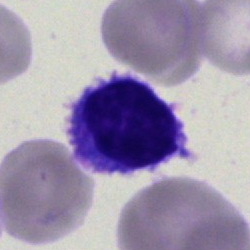

This is a lymphocyte.